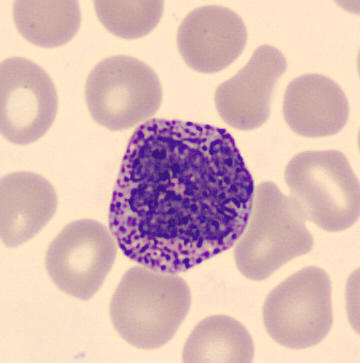
Peripheral blood film. Impression → basophilic granulocyte.